Bone marrow aspirate smear — 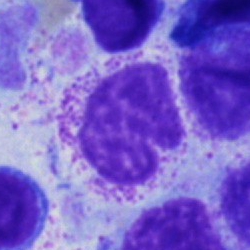
Morphology consistent with a band neutrophil.